Brightfield, 40× oil-immersion objective; bone marrow smear
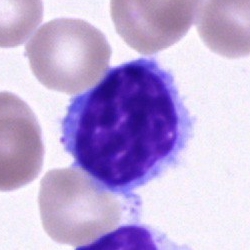 Cell at the center identified as a lymphocyte.